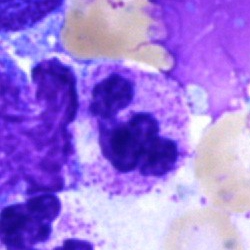 Cell type — neutrophil (segmented).